Bone marrow aspirate smear: 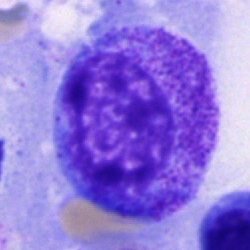

Cell type: promyelocyte.